Bone marrow smear
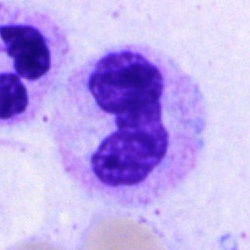
The cell is band-form neutrophil.